Bone marrow smear.
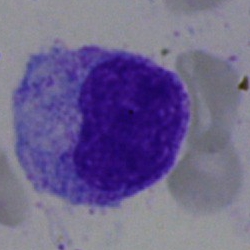

This is a myelocyte.